Bone marrow smear — 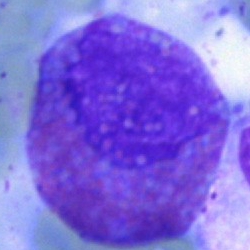
Specimen: bone marrow smear.
Classification: eosinophil.
Lineage: myeloid.